40× objective, oil immersion; bone marrow smear; 250×250
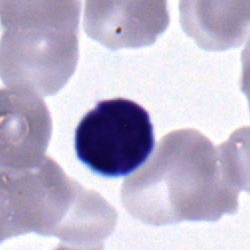Cell — lymphocyte.